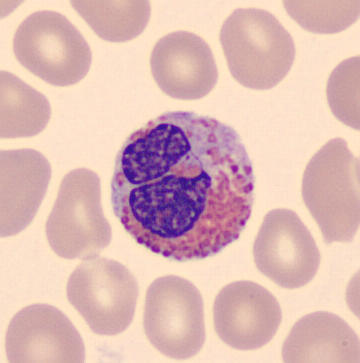The classification is eosinophilic granulocyte.